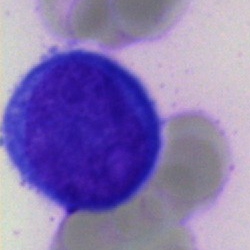

Morphology consistent with a blast.